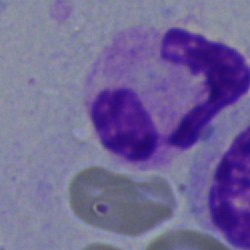 A polymorphonuclear neutrophil on a bone marrow smear.